Bone marrow aspirate smear:
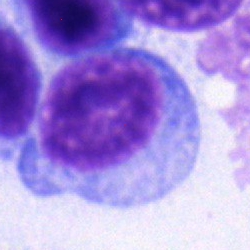Specimen: bone marrow aspirate smear.
Cell: myelocyte.